Peripheral blood film — 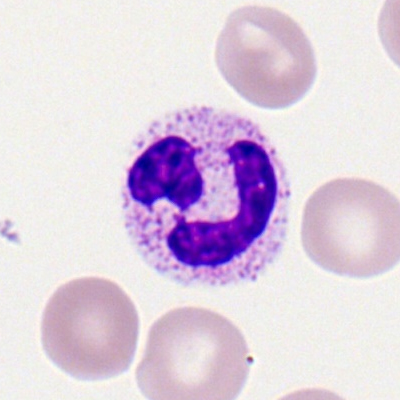
Q: What type of cell is this?
A: Neutrophil (segmented).